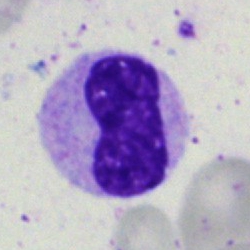Cell — band-form neutrophil.